Cropped around one cell · bone marrow aspirate smear
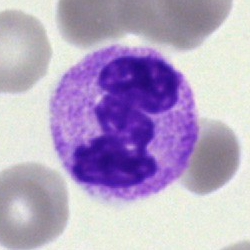

Q: Which cell type is shown here?
A: It is a polymorphonuclear neutrophil.